Cropped around one cell. Peripheral blood smear:
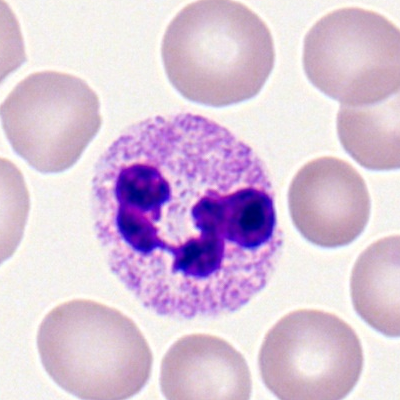

A segmented neutrophil.